Bone marrow smear
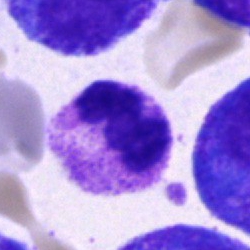 Morphology consistent with a polymorphonuclear neutrophil.